Bone marrow aspirate smear:
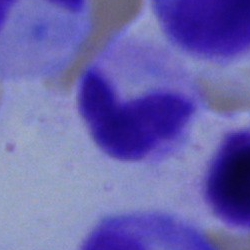 Neutrophil (band).